Bone marrow aspirate smear
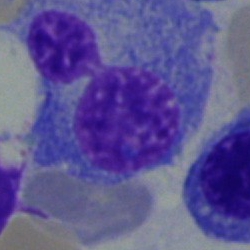 The morphological class is plasmacyte.